Bone marrow smear:
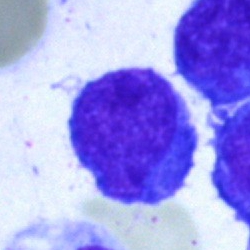 A blast cell.